Bone marrow aspirate smear. Cropped around one cell — 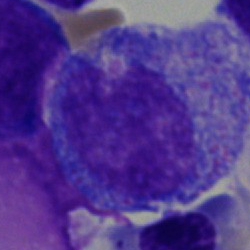
Classification = progranulocyte.